Bone marrow aspirate smear:
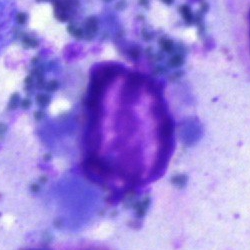

The morphological class is artefact.